Cell of interest centered in the field; bone marrow aspirate smear
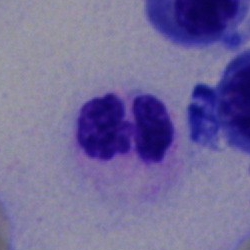
The morphological class is neutrophil (segmented).